Bone marrow aspirate smear.
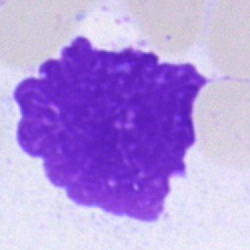Cell: artefact.